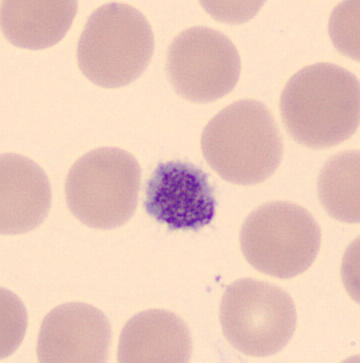

Acquisition: Peripheral blood film. CellaVision DM96 digital cell image.

This is a thrombocyte.